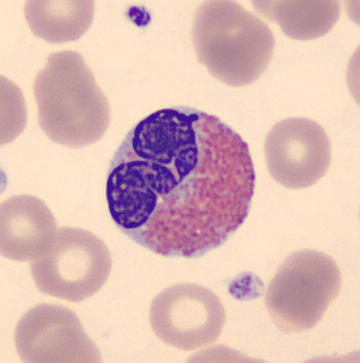 An eosinophil.